40× oil immersion. Bone marrow smear — 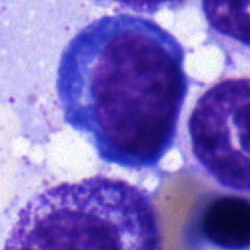
Morphology consistent with a proerythroblast.